Field centered on one cell. May-Grünwald-Giemsa/Pappenheim stain. Bone marrow smear
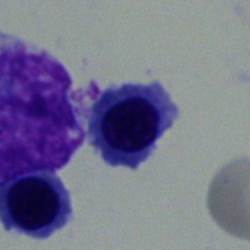
Specimen: bone marrow smear.
Classification: nucleated red cell.
Lineage: erythroid.